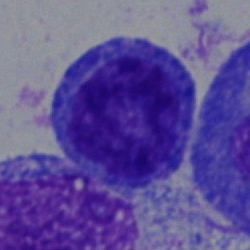 This is a blast cell.